100× oil immersion, 14.14 px/µm; peripheral blood film
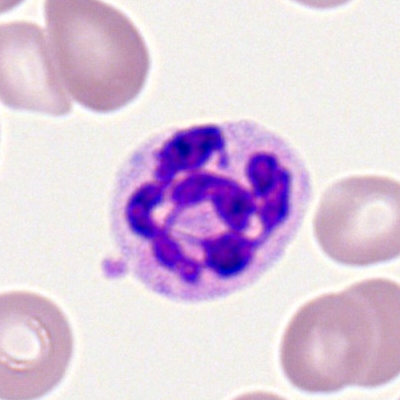
This is a neutrophil (segmented).